Bone marrow aspirate smear.
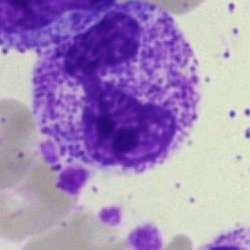
Morphology consistent with a polymorphonuclear neutrophil.